Image size 250×250 · bone marrow aspirate smear:
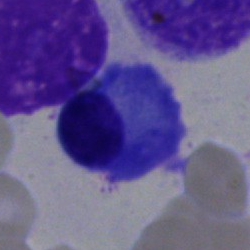 Impression → plasma cell.